Bone marrow aspirate smear.
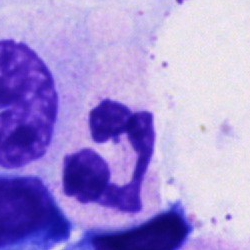 Cell at the center identified as a polymorphonuclear neutrophil.